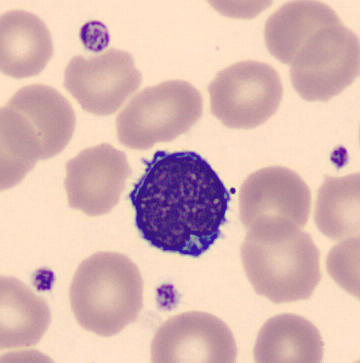Peripheral blood film.

{"cell_type": "lymphocyte", "lineage": "lymphoid"}